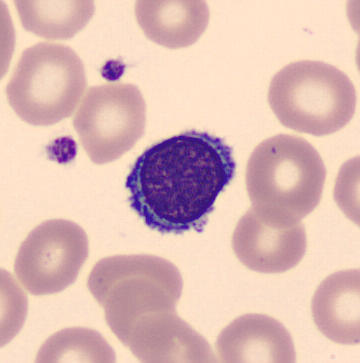

Lymphocyte.

Preparation: Peripheral blood smear.